Field centered on one cell. Bone marrow smear: 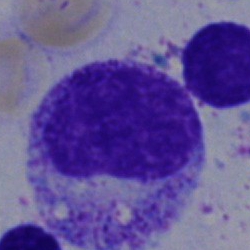Cell type: myelocyte.